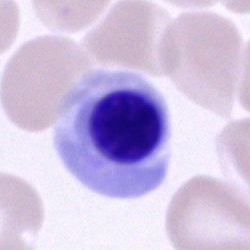

A nucleated red cell on a bone marrow smear.